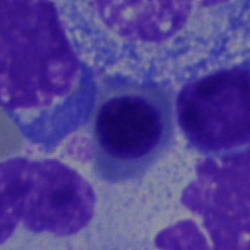 Cell at the center identified as an erythroblast.